Bone marrow smear
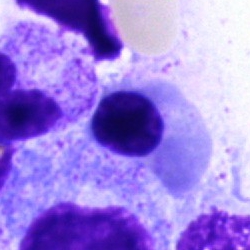 Erythroblast.